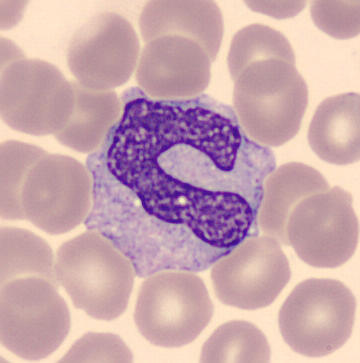
Preparation: Peripheral blood film.

Showing a monocyte.